Bone marrow aspirate smear; Pappenheim-stained; brightfield, 40× oil-immersion objective.
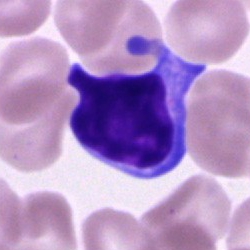
The cell shown is a lymphocyte.